Bone marrow aspirate smear — 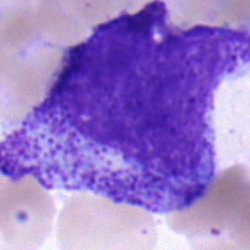

Specimen: bone marrow aspirate smear.
Cell: progranulocyte.
Lineage: myeloid.